Brightfield microscopy, 40× oil immersion. Bone marrow aspirate smear. MGG-stained.
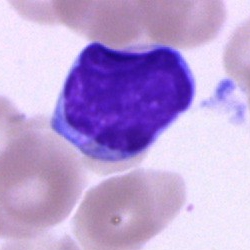Specimen: bone marrow aspirate smear.
Cell type: lymphocyte.